Bone marrow smear.
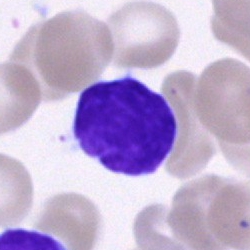Cell at the center identified as a lymphocyte.